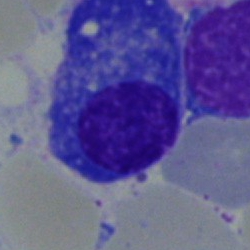 A plasma cell.